Peripheral blood smear.
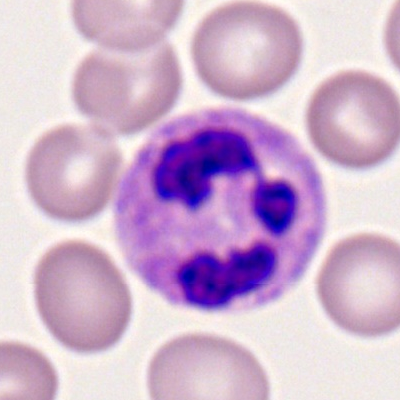
The morphological class is segmented neutrophil.